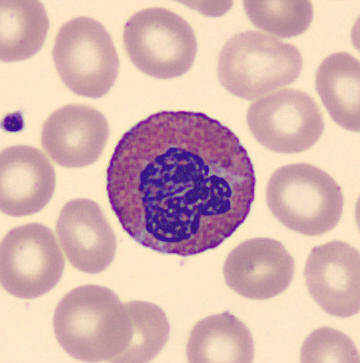

Specimen: peripheral blood smear.
Cell: eosinophil.
Lineage: myeloid.